Cell of interest centered in the field · bone marrow smear · May-Grünwald-Giemsa/Pappenheim stain:
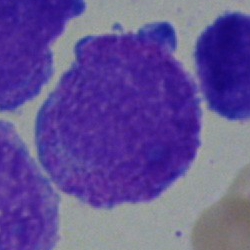 Morphology — blast.